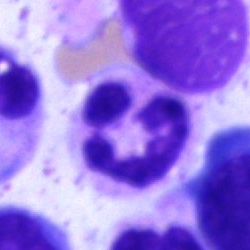Polymorphonuclear neutrophil.